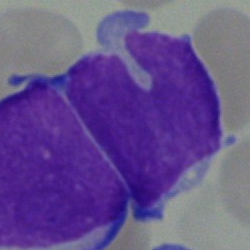
Showing a blast cell.